Bone marrow aspirate smear · Pappenheim-stained — 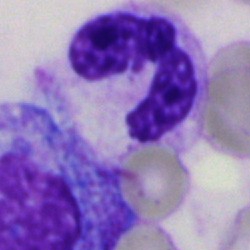Cell at the center identified as a polymorphonuclear neutrophil.